40× objective, oil immersion · bone marrow aspirate smear.
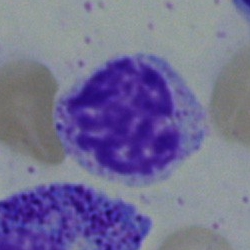
Specimen: bone marrow aspirate smear.
Morphological class: myelocyte.
Lineage: myeloid.